Peripheral blood film.
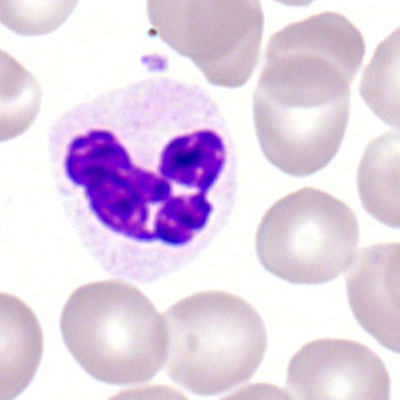
Q: What is the morphological classification of this cell?
A: A polymorphonuclear neutrophil.